Peripheral blood smear · 360 by 363 pixels · field centered on one cell: 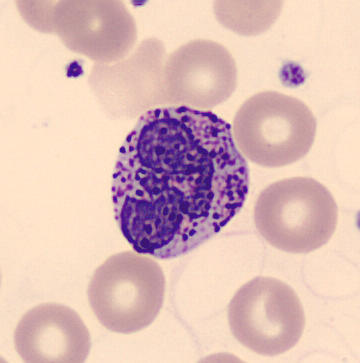
Cell: basophilic granulocyte.